Bone marrow aspirate smear: 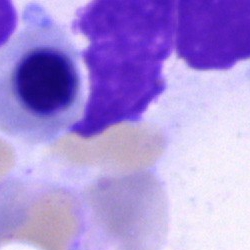 A nucleated red blood cell.